Bone marrow smear
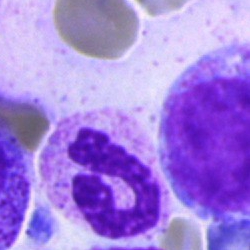 Morphological class = neutrophil (segmented).